Brightfield microscopy, 40× oil immersion. Bone marrow smear. 250×250
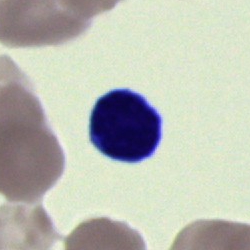
An unidentifiable cell.